Bone marrow aspirate smear — 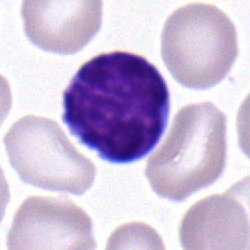
Q: What is the morphological classification of this cell?
A: Lymphocyte.